Peripheral blood smear · 400×400 px · Romanowsky-stained.
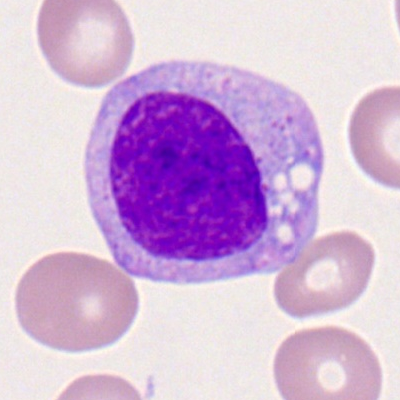

Classification = monoblast.